Bone marrow aspirate smear — 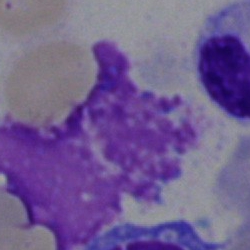

Q: What is shown here?
A: It is an artefact.